Bone marrow aspirate smear — 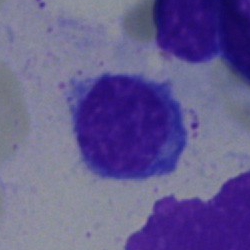
Specimen: bone marrow aspirate smear.
Classification: lymphocyte.